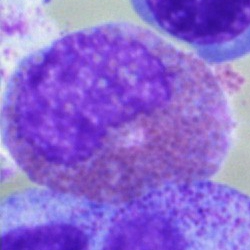 Showing an eosinophil.